Automated cell imaging (CellaVision DM96); peripheral blood smear; cell of interest centered in the field
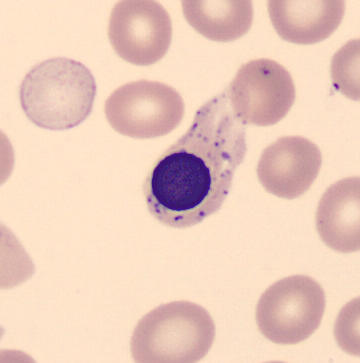 Nucleated red blood cell.